Bone marrow smear:
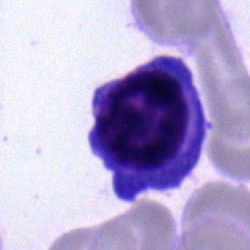 This is a plasma cell.